Field centered on one cell · 250×250 · bone marrow aspirate smear: 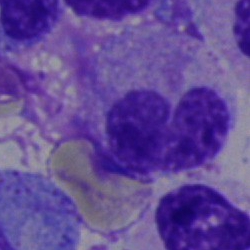

The cell shown is an artefact.